Bone marrow aspirate smear · 250 by 250 pixels
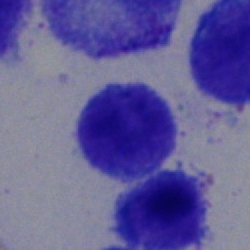 Cell type: lymphocyte.